Bone marrow aspirate smear:
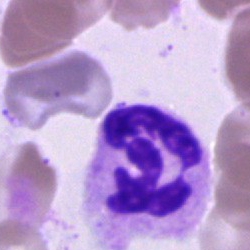

The cell type is segmented neutrophil.